Bone marrow smear.
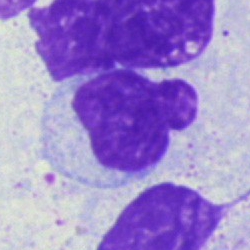
Artifact.